Romanowsky-stained · peripheral blood smear — 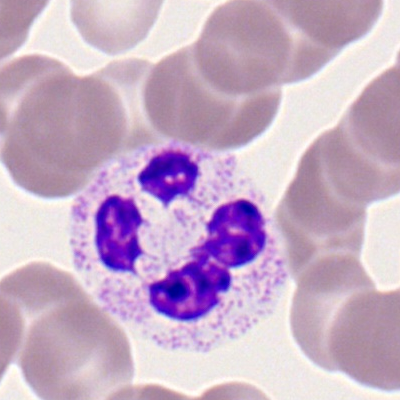The cell type is neutrophil (segmented).